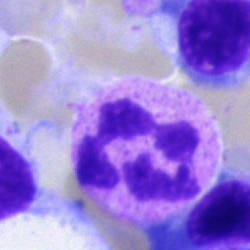

Q: What is the morphological classification of this cell?
A: Polymorphonuclear neutrophil.